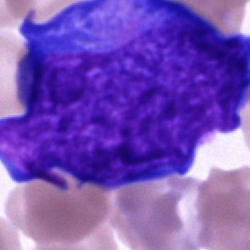{"cell_type": "pronormoblast", "lineage": "erythroid"}